Bone marrow aspirate smear: 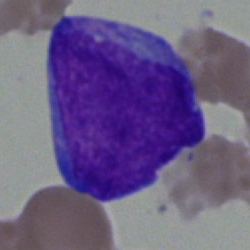
Morphological class — blast.